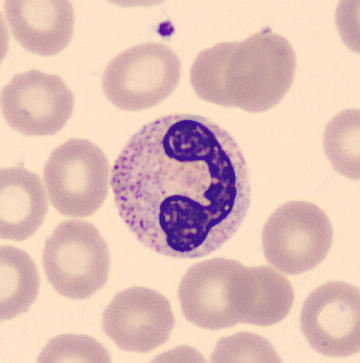

Cell type — polymorphonuclear neutrophil. Peripheral blood film.